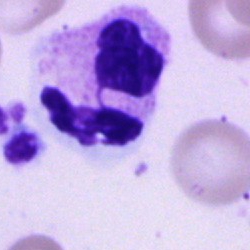Showing a segmented neutrophil.